Peripheral blood film; Romanowsky-stained.
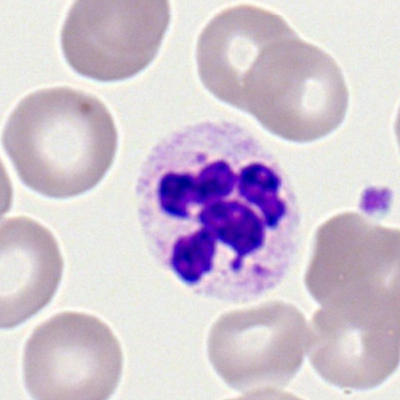This is a polymorphonuclear neutrophil.